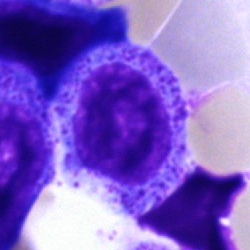Specimen: bone marrow smear.
Classification: myelocyte.
Lineage: myeloid.